Bone marrow smear
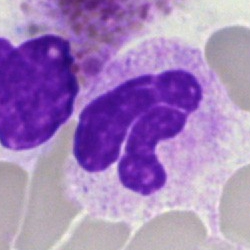

Specimen: bone marrow aspirate smear.
Cell type: neutrophil (segmented).
Lineage: myeloid.